Bone marrow smear
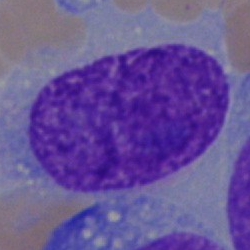
Morphology — blast.